Brightfield, 100× oil-immersion objective · peripheral blood film · 400 by 400 pixels — 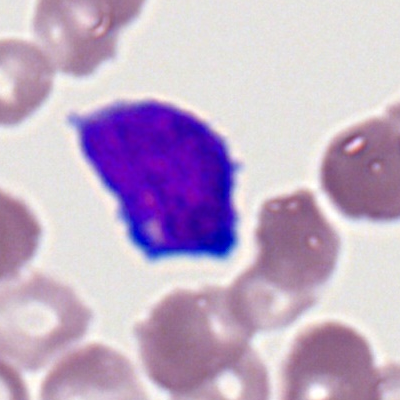
This is a myeloid blast.